Bone marrow smear.
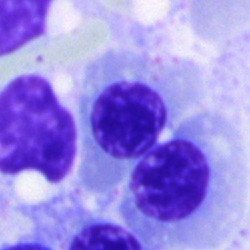

Specimen: bone marrow aspirate smear.
Cell type: nucleated red cell.
Lineage: erythroid.